Field centered on one cell; bone marrow aspirate smear — 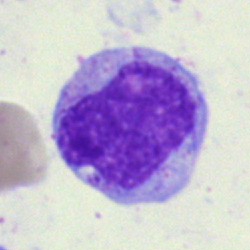 Classification: monocyte.